250×250 · brightfield, 40× oil-immersion objective · bone marrow smear
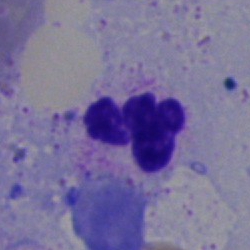 Specimen: bone marrow aspirate smear.
Classification: polymorphonuclear neutrophil.
Lineage: myeloid.